Single-cell crop; bone marrow aspirate smear: 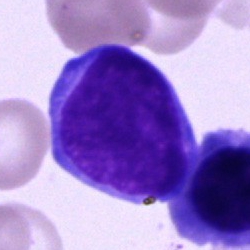

Showing a blast.